Peripheral blood smear.
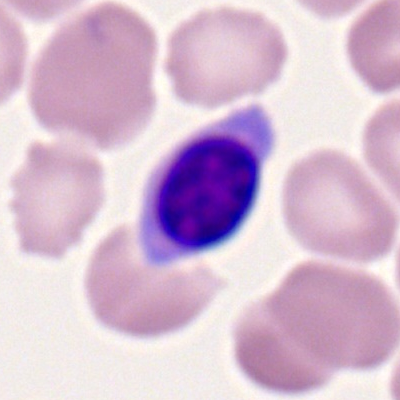{"cell_type": "lymphocyte", "lineage": "lymphoid"}